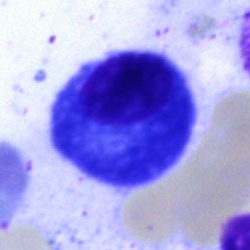
Morphology — plasmacyte.